Bone marrow aspirate smear. Cell of interest centered in the field
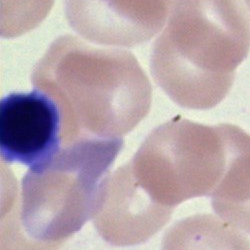
Morphology consistent with an unidentifiable cell.